Field centered on one cell. Romanowsky-stained. Peripheral blood smear:
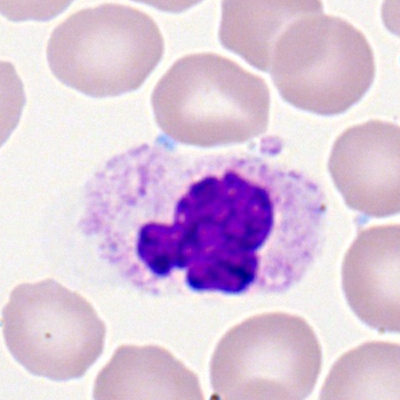
Showing a segmented neutrophil.